Romanowsky-type stain; peripheral blood film — 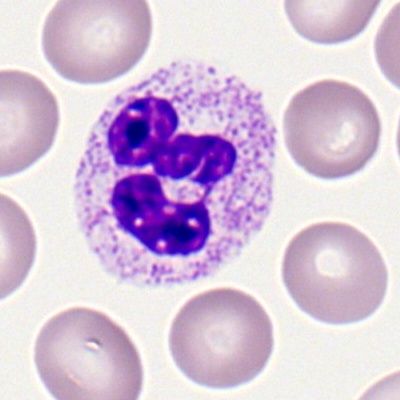 Morphology — segmented neutrophil.